Peripheral blood smear · single-cell crop:
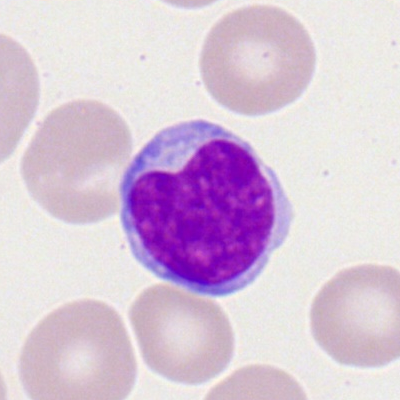 A typical lymphocyte.